Bone marrow aspirate smear — 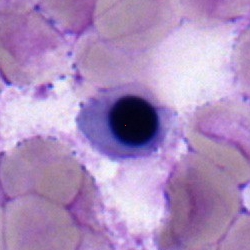 {"cell_type": "erythroblast", "lineage": "erythroid"}